Bone marrow aspirate smear · 40× oil immersion.
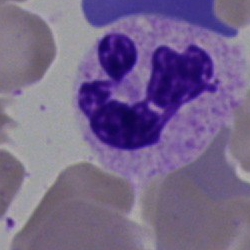Morphology → segmented neutrophil.